Bone marrow smear:
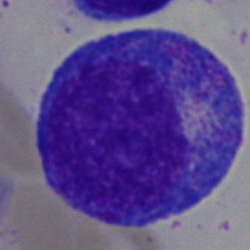

Morphological class = progranulocyte.